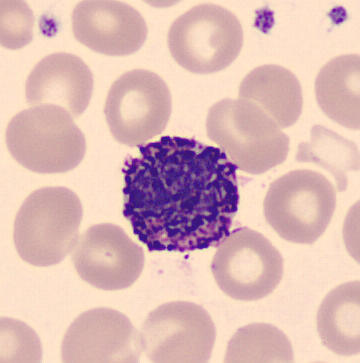 Imaged on a CellaVision DM96 analyser. Single-cell crop.

Specimen: peripheral blood smear.
Cell type: basophilic granulocyte.